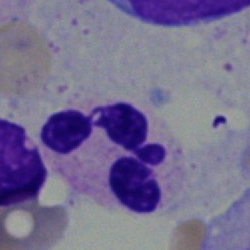
A neutrophil (segmented) on a bone marrow smear.